Bone marrow aspirate smear:
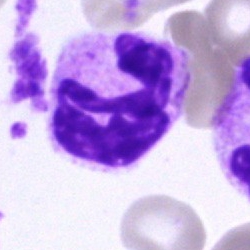Morphology → polymorphonuclear neutrophil.